250×250; bone marrow aspirate smear:
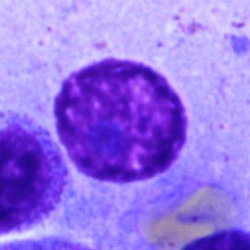 Cell: artifact.